40× oil immersion. Bone marrow aspirate smear — 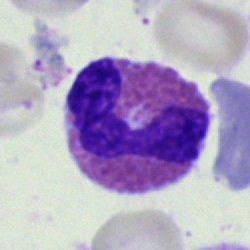 The cell is eosinophilic granulocyte.